Bone marrow aspirate smear · single-cell crop · 250×250 — 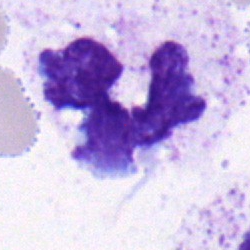
Showing a neutrophil (segmented).